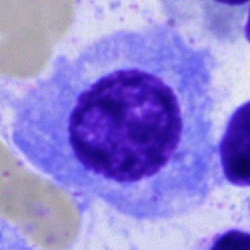

Plasmacyte.